Bone marrow aspirate smear:
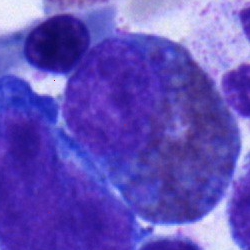

Q: Identify the cell.
A: Eosinophilic granulocyte.